Bone marrow aspirate smear: 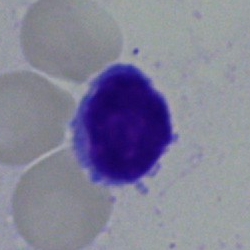

This is a lymphocyte.